250 by 250 pixels; bone marrow smear
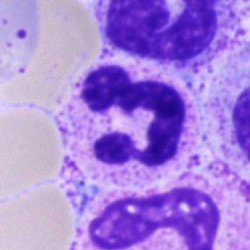 Classification: polymorphonuclear neutrophil.